Bone marrow smear. May-Grünwald-Giemsa stain. Cell of interest centered in the field.
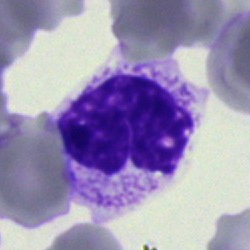

Impression → polymorphonuclear neutrophil.